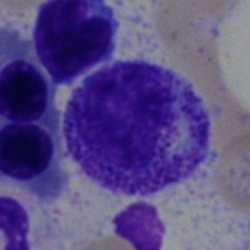 A band neutrophil on a bone marrow smear.